Cell of interest centered in the field. May-Grünwald-Giemsa stain. Bone marrow aspirate smear — 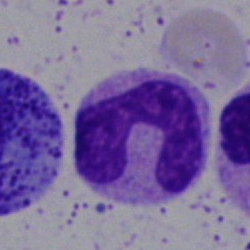

Q: Identify the cell.
A: This is a polymorphonuclear neutrophil.